Bone marrow smear — 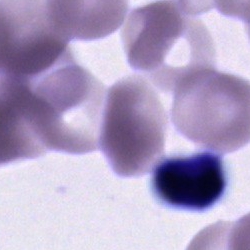 Q: What type of cell is this?
A: An unidentifiable cell.